May-Grünwald-Giemsa/Pappenheim stain · bone marrow smear — 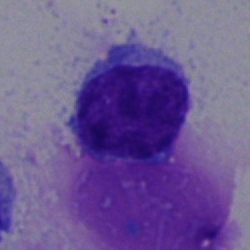

Specimen: bone marrow aspirate smear.
Cell: lymphocyte.